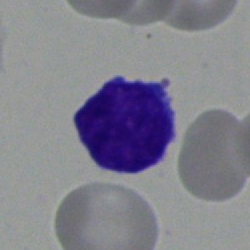Q: What is the morphological classification of this cell?
A: It is a lymphocyte.